MGG-stained; bone marrow smear.
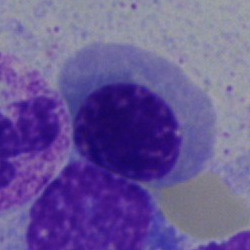

Specimen: bone marrow aspirate smear.
Classification: normoblast.